Bone marrow aspirate smear · image size 250×250 · brightfield, 40× oil-immersion objective.
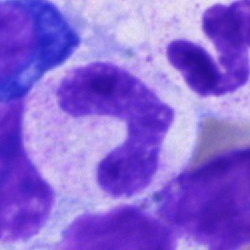

Classification = band-form neutrophil.